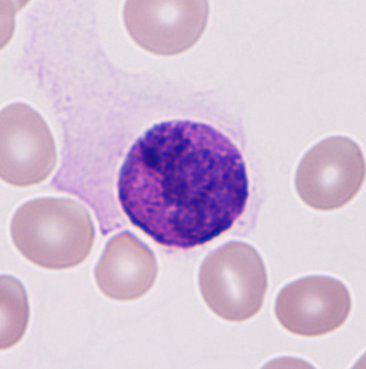Preparation: 366×369. Peripheral blood film.
Basophilic granulocyte.